250×250 px · bone marrow smear.
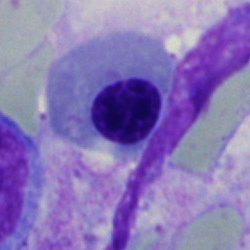Q: What is shown here?
A: It is a normoblast.